Bone marrow smear: 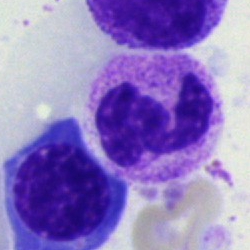
Morphology consistent with a segmented neutrophil.